Bone marrow smear; brightfield microscopy, 40× oil immersion.
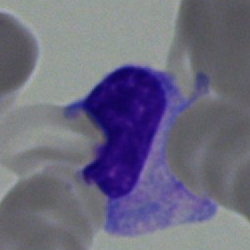

Impression → monocyte.